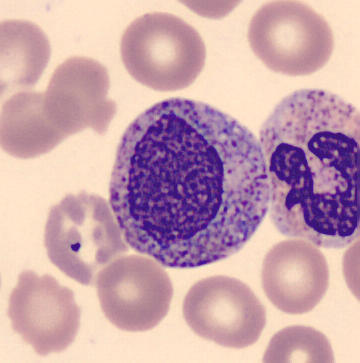
Q: What is shown here?
A: It is a myelocyte.